Bone marrow aspirate smear — 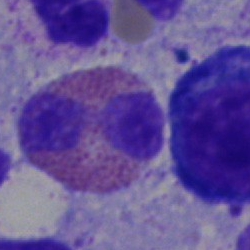 This is an eosinophil.